Bone marrow smear: 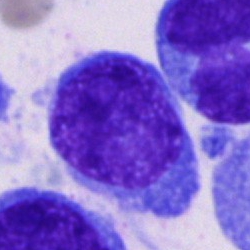
Specimen: bone marrow smear.
Cell: plasma cell.
Lineage: lymphoid.